Bone marrow aspirate smear — 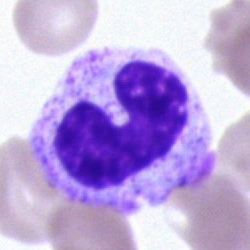
Cell: neutrophil (band).